May-Grünwald-Giemsa/Pappenheim stain. Bone marrow smear:
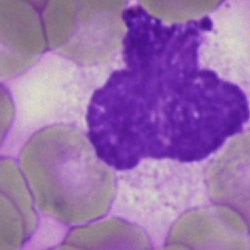
Cell at the center identified as an artifact.